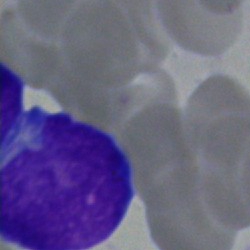A blast cell on a bone marrow smear.